Bone marrow smear
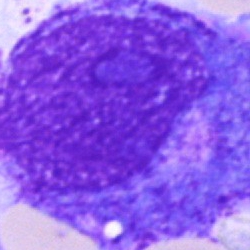

Classification = promyelocyte.